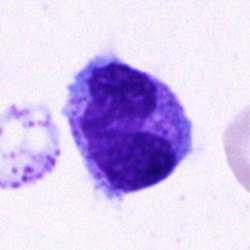
Showing a metamyelocyte.